Bone marrow smear.
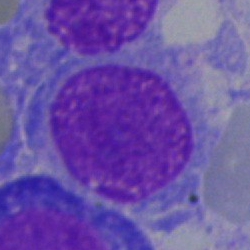 This is a blast.